Bone marrow smear.
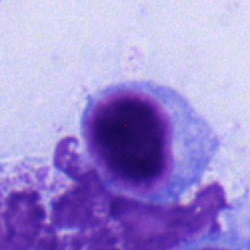
A nucleated red cell.